Bone marrow smear.
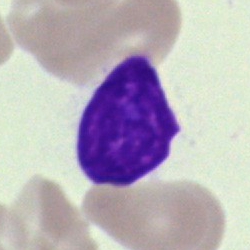 Artefact.